Bone marrow aspirate smear · 250 by 250 pixels · brightfield microscopy, 40× oil immersion.
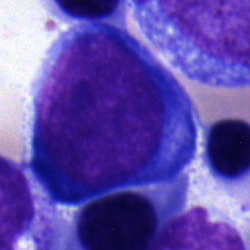 Cell = proerythroblast.